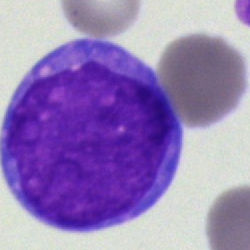

Q: What is shown here?
A: A blast.